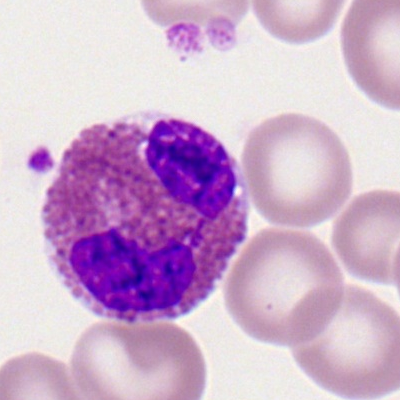
Impression — eosinophil.